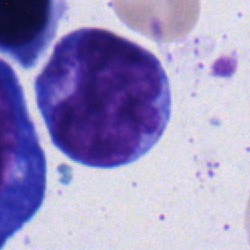 Specimen: bone marrow aspirate smear.
Classification: monocyte.
Lineage: myeloid.